Bone marrow aspirate smear
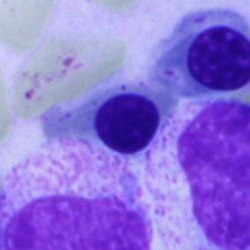 Showing an erythroblast.